Bone marrow smear:
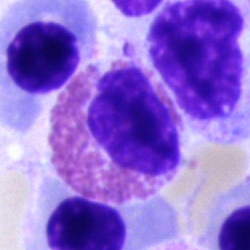

This is an eosinophil.